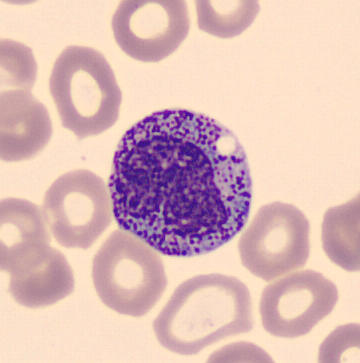 The classification is metamyelocyte.
Image: Peripheral blood smear · May-Grünwald-Giemsa-stained.